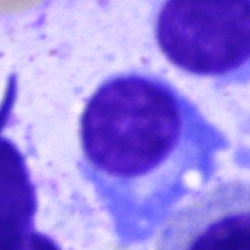Bone marrow aspirate smear, cell at the center — plasmacyte.